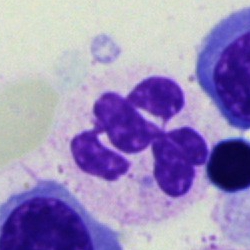 Morphological class = segmented neutrophil.